Image size 250×250. Bone marrow aspirate smear
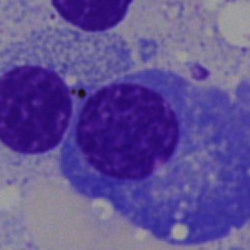Showing a plasmacyte.